Bone marrow aspirate smear.
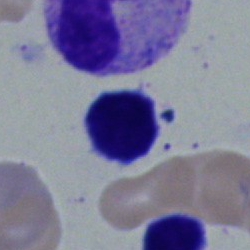
Classification: lymphocyte.